Image size 250×250. Bone marrow smear.
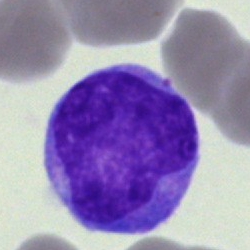 Showing a monocyte.